Bone marrow smear.
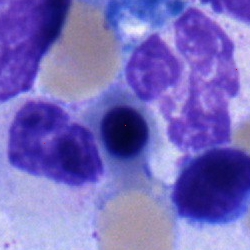

Specimen: bone marrow aspirate smear.
Morphological class: normoblast.